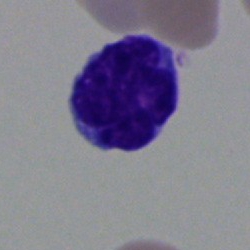

Q: What is shown here?
A: It is a lymphocyte.